Bone marrow aspirate smear
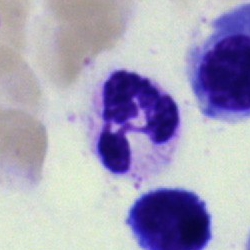

Cell at the center identified as a polymorphonuclear neutrophil.